Bone marrow aspirate smear.
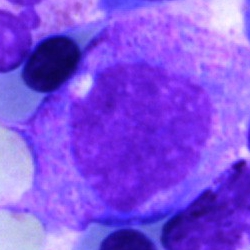

Specimen: bone marrow smear.
Cell type: myelocyte.
Lineage: myeloid.